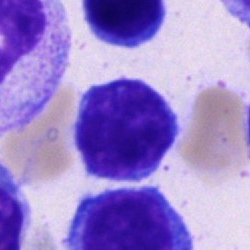
Morphological class — lymphocyte.